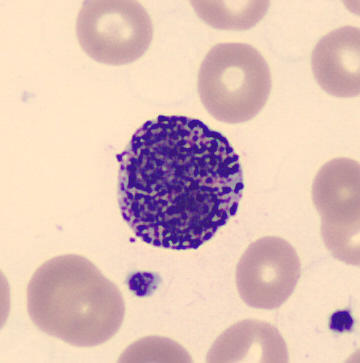

Q: What is this?
A: It is a basophil.